Field centered on one cell; bone marrow smear
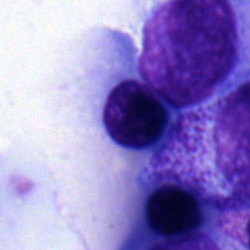Nucleated red cell.